Bone marrow aspirate smear:
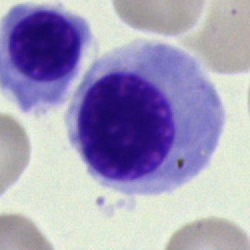 Cell: erythroblast.